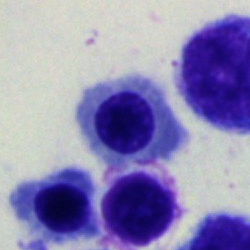A normoblast on a bone marrow smear.